Image size 250×250 · 40× objective, oil immersion · bone marrow aspirate smear.
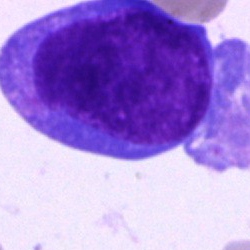 Classification = blast.